Bone marrow smear: 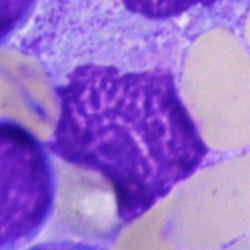
Q: What is shown here?
A: This is an artifact.